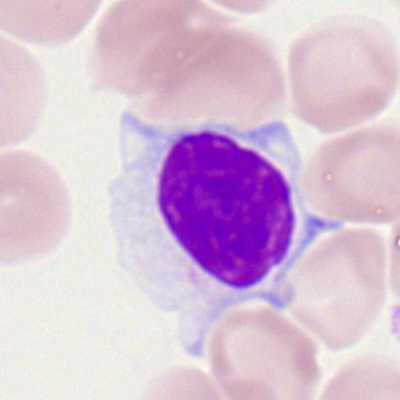

Q: What is shown here?
A: Lymphocyte.